Bone marrow smear · 250×250 · single-cell crop
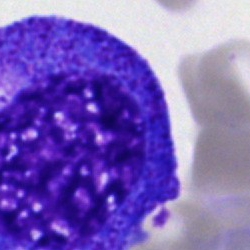 The cell shown is a promyelocyte.